Bone marrow aspirate smear. Single-cell crop — 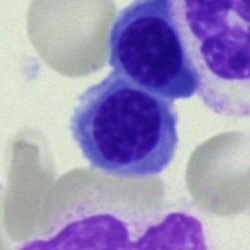
Impression — normoblast.